Bone marrow aspirate smear
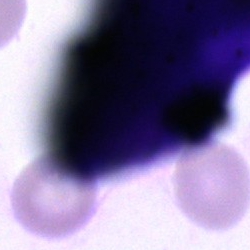Specimen: bone marrow smear.
Cell: artifact.